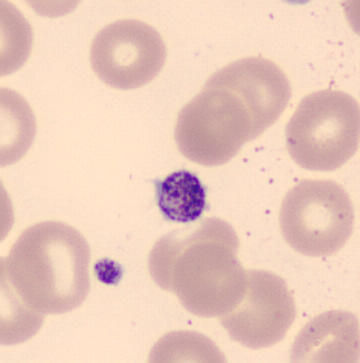Peripheral blood smear showing a thrombocyte.